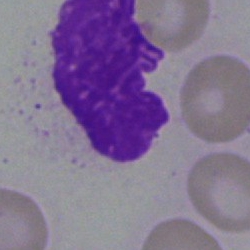 Impression — artefact.